Bone marrow smear — 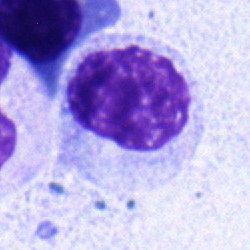Morphological class — myelocyte.